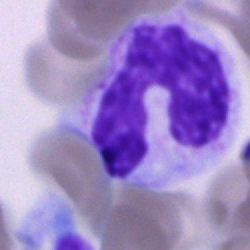Q: Identify the cell.
A: A stab cell.